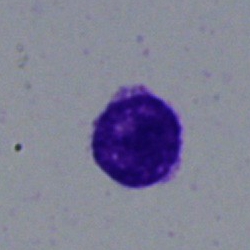Single-cell crop from a bone marrow smear: lymphocyte.